Bone marrow aspirate smear:
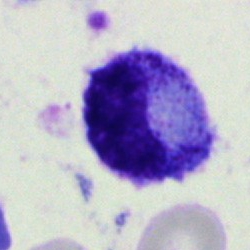 Cell at the center identified as a promyelocyte.